Bone marrow smear — 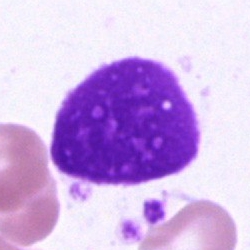

This is an artefact.